Cell of interest centered in the field · bone marrow smear:
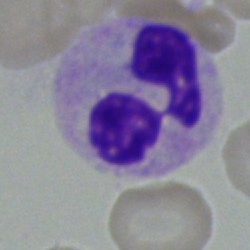Specimen: bone marrow aspirate smear.
Morphological class: segmented neutrophil.
Lineage: myeloid.